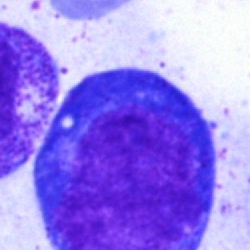

Q: What cell is this?
A: Proerythroblast.